Bone marrow smear — 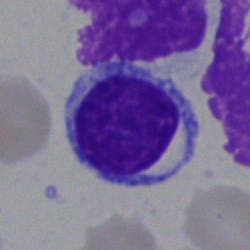
{"cell_type": "lymphocyte"}